Bone marrow aspirate smear.
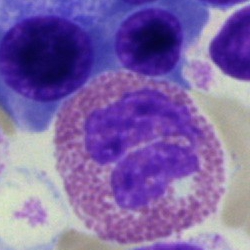
Morphology → eosinophilic granulocyte.